250 by 250 pixels · bone marrow smear · MGG-stained
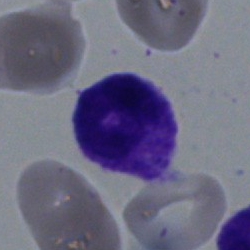
Cell at the center identified as a polymorphonuclear neutrophil.